Bone marrow smear — 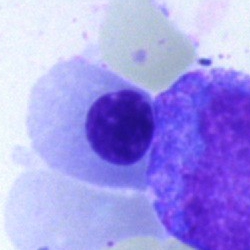
A nucleated red blood cell.